May-Grünwald-Giemsa stain. Cropped around one cell. Bone marrow aspirate smear
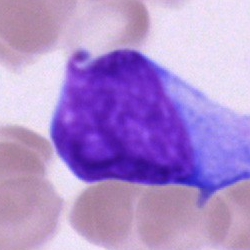

{"cell_type": "blast"}